Bone marrow smear — 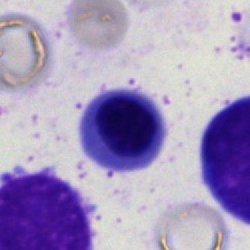
Nucleated red blood cell.